Bone marrow smear:
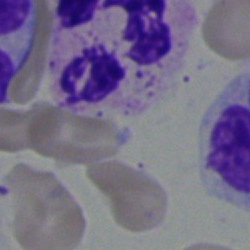 Segmented neutrophil.